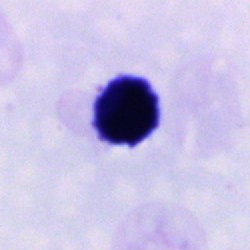

Single-cell crop from a bone marrow smear: unidentifiable cell.